Bone marrow aspirate smear.
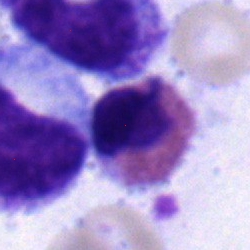

Eosinophilic granulocyte.